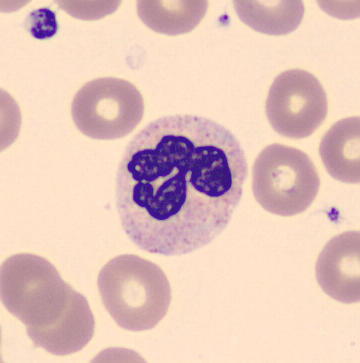 Peripheral blood smear showing a polymorphonuclear neutrophil.